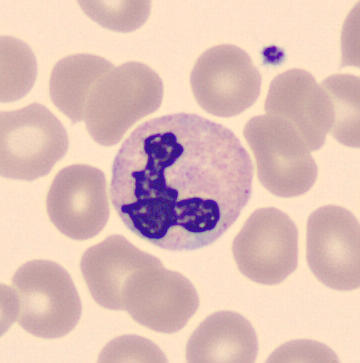Specimen: peripheral blood film.
Morphological class: polymorphonuclear neutrophil.